Bone marrow aspirate smear.
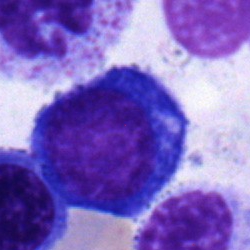{"cell_type": "proerythroblast", "lineage": "erythroid"}